M8 digital microscope (Precipoint), 100× oil immersion · peripheral blood film:
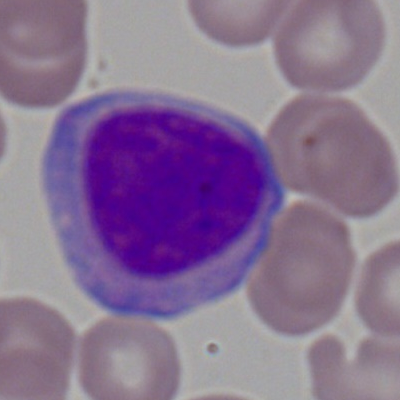

The morphological class is myeloid blast.